Bone marrow aspirate smear:
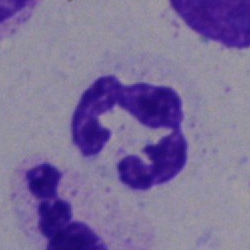

Cell at the center identified as a polymorphonuclear neutrophil.